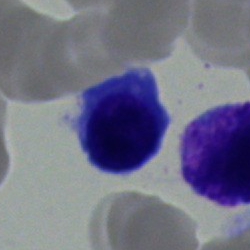The cell shown is a lymphocyte.